Peripheral blood film:
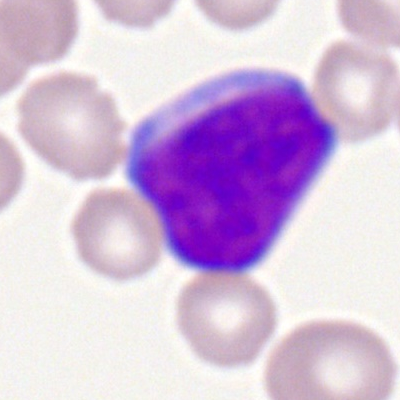
Showing a myeloblast.